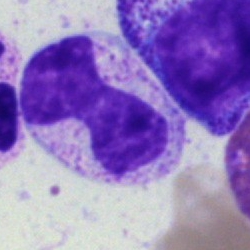
The cell shown is a band-form neutrophil.